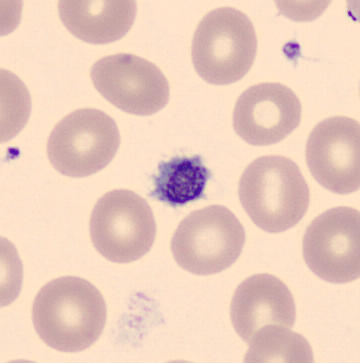

A platelet (thrombocyte).